Bone marrow smear — 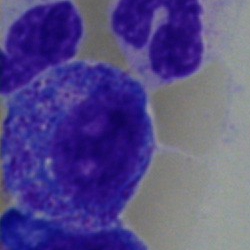

This is a progranulocyte.